Bone marrow smear — 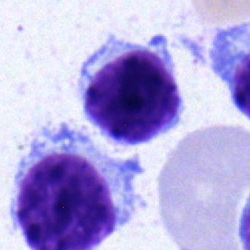 Specimen: bone marrow smear.
Cell type: lymphocyte.
Lineage: lymphoid.